Romanowsky-stained · peripheral blood smear: 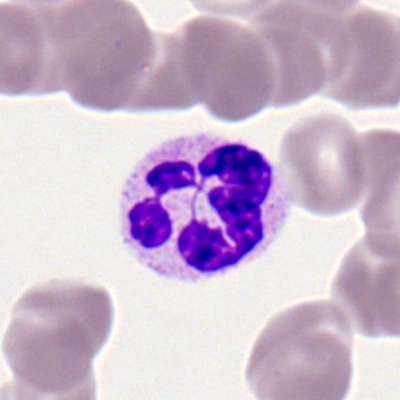

The classification is neutrophil (segmented).